Bone marrow aspirate smear:
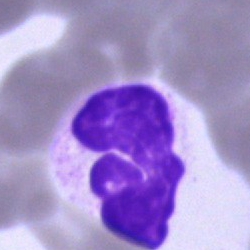
Cell at the center identified as a polymorphonuclear neutrophil.